Bone marrow smear
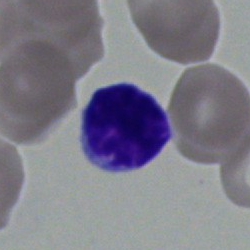 Q: What is the morphological classification of this cell?
A: It is a lymphocyte.